Bone marrow aspirate smear.
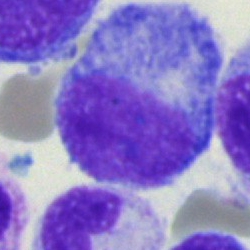
The morphological class is promyelocyte.